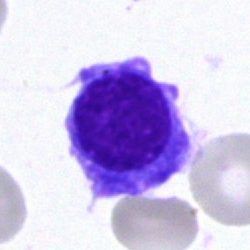 Showing a lymphocyte.